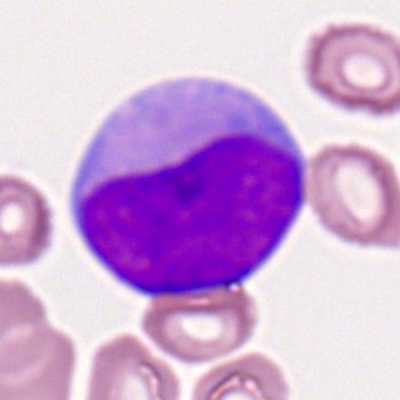
Q: What is the morphological classification of this cell?
A: A myeloblast.